May-Grünwald-Giemsa/Pappenheim stain. Bone marrow aspirate smear. 250 by 250 pixels.
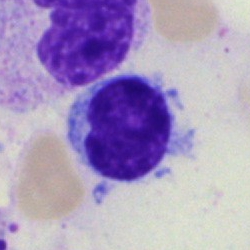Cell = lymphocyte.